Bone marrow smear · brightfield microscopy, 40× oil immersion.
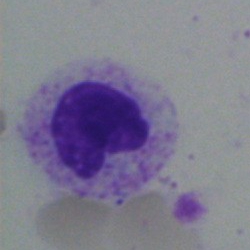Q: Identify the cell.
A: This is a metamyelocyte.